Bone marrow smear — 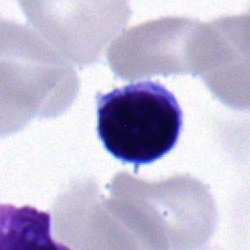The cell shown is a lymphocyte.